Bone marrow smear:
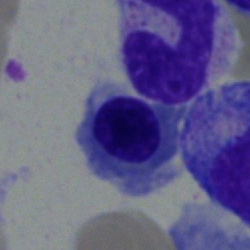Cell at the center identified as a normoblast.